Bone marrow smear.
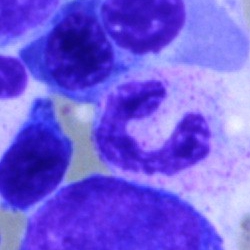Morphology consistent with a polymorphonuclear neutrophil.